Bone marrow aspirate smear; 250 by 250 pixels; May-Grünwald-Giemsa/Pappenheim stain
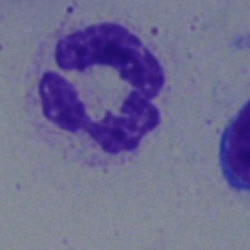Classification — segmented neutrophil.